Pappenheim-stained · bone marrow smear · brightfield, 40× oil-immersion objective:
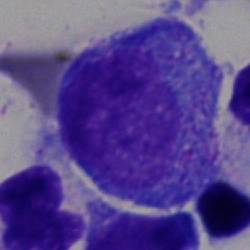

Q: What type of cell is this?
A: This is a promyelocyte.